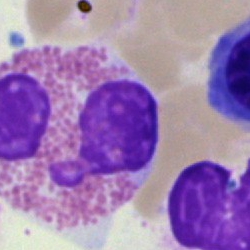

Single-cell crop from a bone marrow smear: basophil.